Bone marrow aspirate smear:
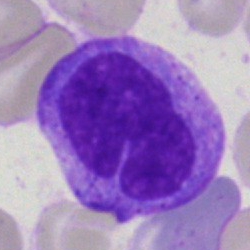 A monocyte.